Bone marrow smear
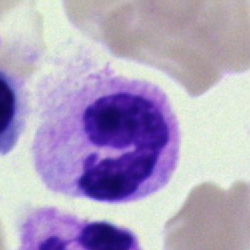{"cell_type": "segmented neutrophil", "lineage": "myeloid"}